Bone marrow smear; field centered on one cell; image size 250×250
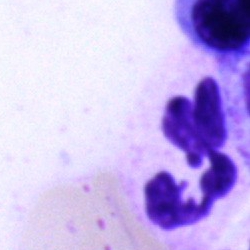
This is a segmented neutrophil.